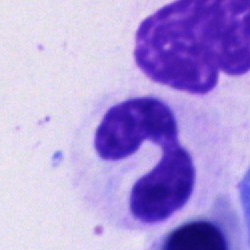
Specimen: bone marrow smear.
Cell type: neutrophil (segmented).
Lineage: myeloid.